Bone marrow smear.
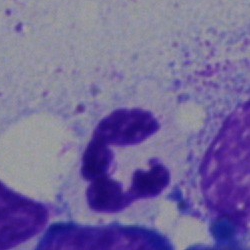 Q: What is the morphological classification of this cell?
A: It is a neutrophil (segmented).